Bone marrow aspirate smear; field centered on one cell; 250×250.
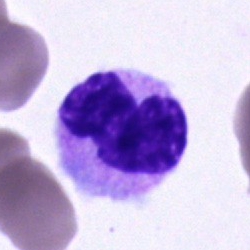

Classification = neutrophil (segmented).